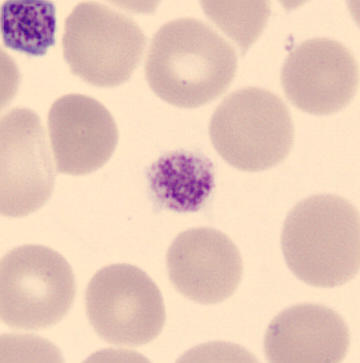
Impression → platelet. 360 by 363 pixels; CellaVision DM96; peripheral blood film.